Bone marrow smear: 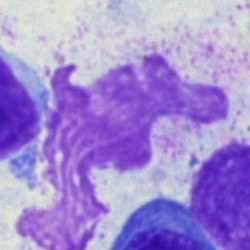
Q: What is shown here?
A: An artefact.